Bone marrow smear:
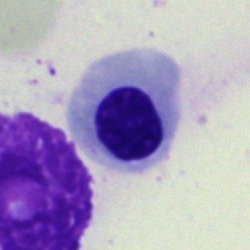
The cell shown is a normoblast.